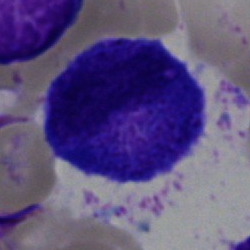
Cell type — promyelocyte.